250×250 px. Bone marrow aspirate smear:
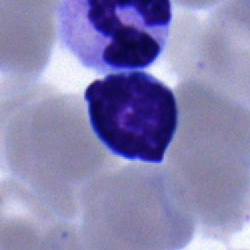

Q: Which cell type is shown here?
A: Lymphocyte.